Bone marrow aspirate smear: 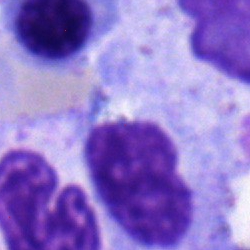Impression → metamyelocyte.